Bone marrow aspirate smear; May-Grünwald-Giemsa/Pappenheim stain; 250×250.
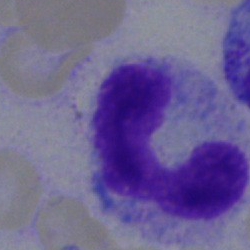A band neutrophil.